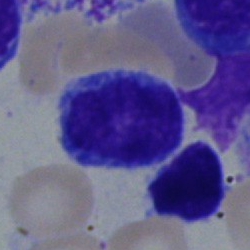
Morphology → lymphocyte.